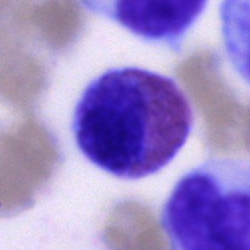 {"cell_type": "eosinophil"}